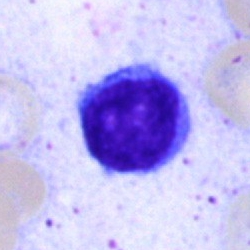

Impression → lymphocyte.